Bone marrow smear — 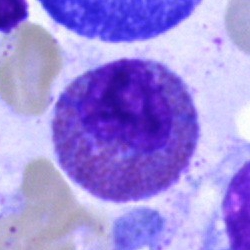
Cell at the center identified as an eosinophil.